250 by 250 pixels; bone marrow smear
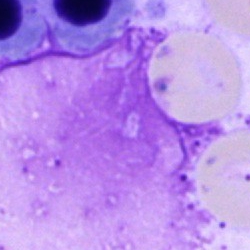Impression → artefact.